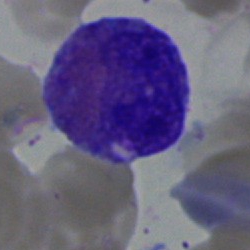
Morphology — eosinophilic granulocyte.